Pappenheim-stained · bone marrow aspirate smear: 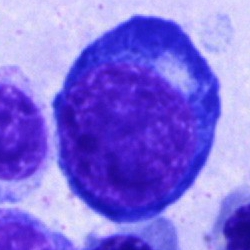

Q: What type of cell is this?
A: This is a proerythroblast.